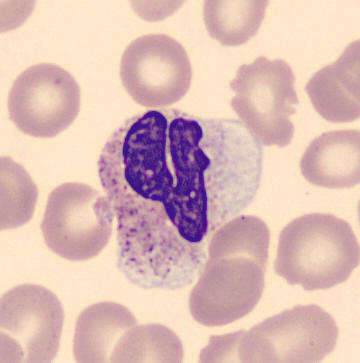Peripheral blood smear.

Identified as a neutrophil (segmented).